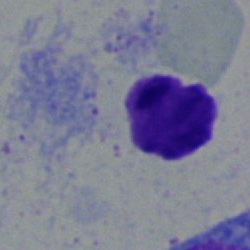 The cell shown is an artifact.